Bone marrow aspirate smear:
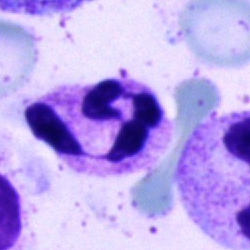 Morphology — polymorphonuclear neutrophil.